May-Grünwald-Giemsa/Pappenheim stain · bone marrow smear · brightfield, 40× oil-immersion objective
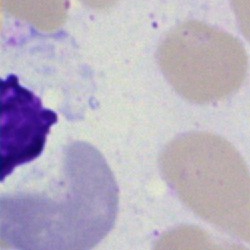 Morphology consistent with an artifact.